Bone marrow aspirate smear: 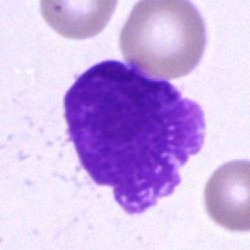 Q: What is shown here?
A: An artifact.